250 by 250 pixels. Bone marrow aspirate smear: 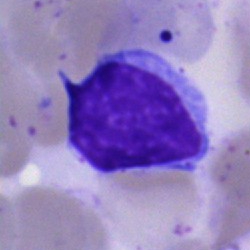Morphology consistent with a lymphocyte.